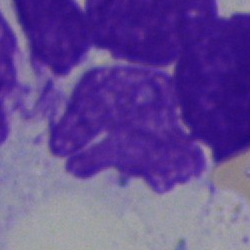Showing an artifact.